250×250; bone marrow smear
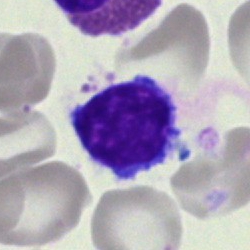

The cell shown is a lymphocyte.